250×250 px; bone marrow aspirate smear; cropped around one cell: 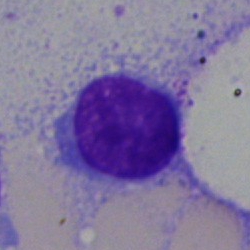Specimen: bone marrow aspirate smear.
Cell: lymphocyte.